Bone marrow aspirate smear · 250×250 px.
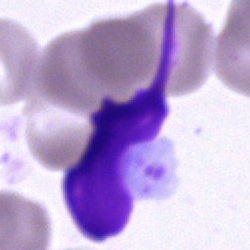Specimen: bone marrow smear.
Cell type: artefact.